250×250; bone marrow aspirate smear; 40× oil immersion
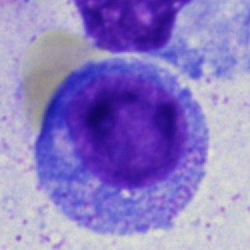
Morphology consistent with a progranulocyte.